Bone marrow smear — 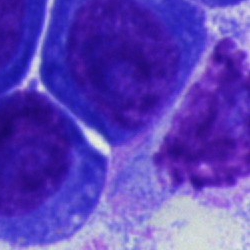

Classification — plasma cell.